Bone marrow aspirate smear — 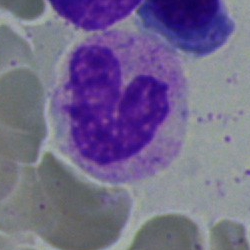

Morphological class = band-form neutrophil.